Bone marrow smear:
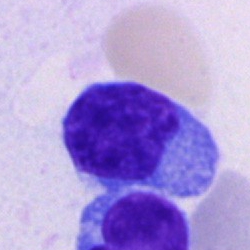
The cell type is plasmacyte.